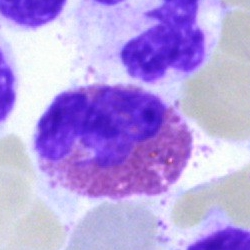

Classification = eosinophilic granulocyte.